Bone marrow aspirate smear; image size 250×250 — 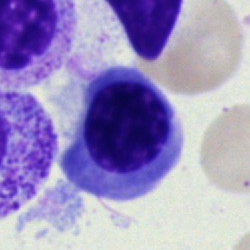 Cell at the center identified as an erythroblast.